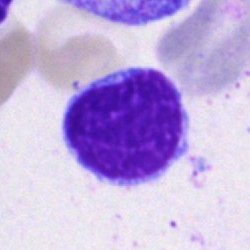Q: What type of cell is this?
A: This is a lymphocyte.